Cropped around one cell; bone marrow smear.
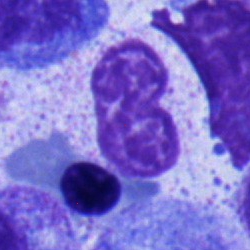 This is a metamyelocyte.